250×250 px. 40× oil immersion. Bone marrow aspirate smear
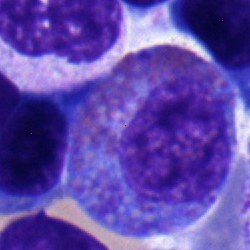
Impression → eosinophil.